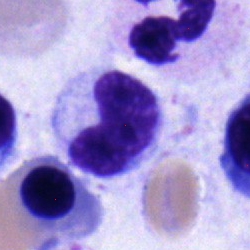Bone marrow aspirate smear, cell at the center — metamyelocyte.